Bone marrow aspirate smear
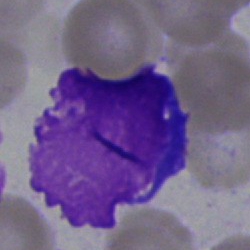
Cell: artefact.